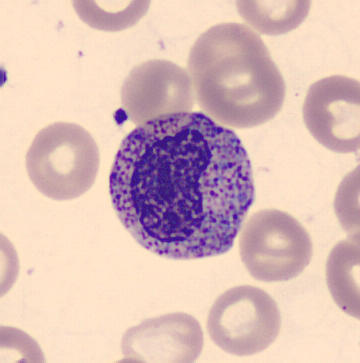

Specimen: peripheral blood film.
Morphological class: myelocyte.
Lineage: myeloid.